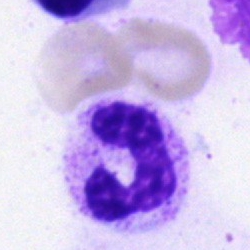
Segmented neutrophil.